Bone marrow smear:
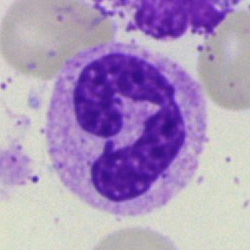 Morphology — polymorphonuclear neutrophil.